Bone marrow smear.
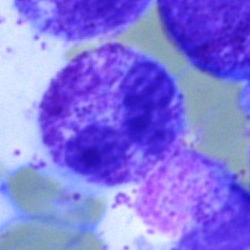
Cell at the center identified as a segmented neutrophil.